Bone marrow aspirate smear · 250×250 · single-cell crop: 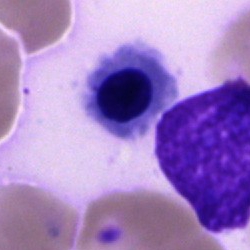 Morphology — nucleated red cell.